Bone marrow smear — 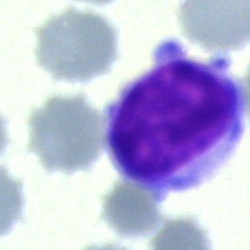

This is a lymphocyte.